Bone marrow smear
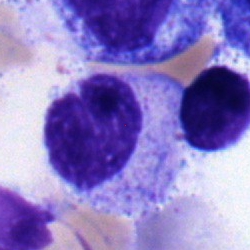

Morphology consistent with a polymorphonuclear neutrophil.